Bone marrow smear:
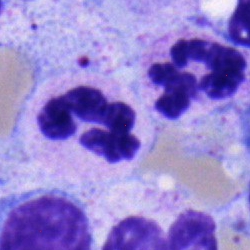

Segmented neutrophil.